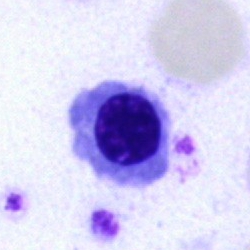Q: Identify the cell.
A: A nucleated red blood cell.